Bone marrow smear.
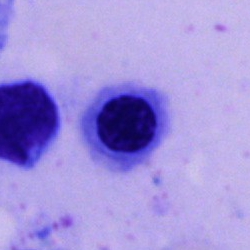 Nucleated red blood cell.